Automated cell imaging (CellaVision DM96); peripheral blood smear: 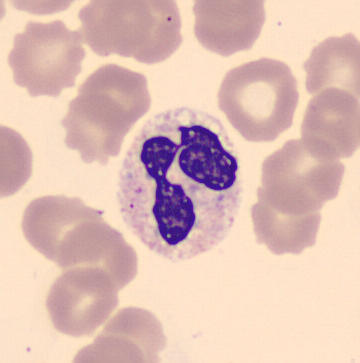Q: What is the morphological classification of this cell?
A: It is a neutrophil (segmented).